Bone marrow smear. Brightfield microscopy, 40× oil immersion. 250×250 px — 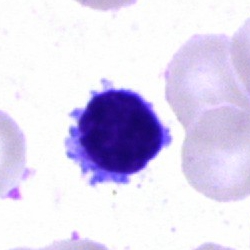 Cell at the center identified as a lymphocyte.